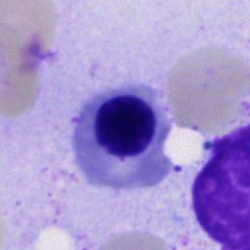

Classification: nucleated red cell.